Bone marrow aspirate smear: 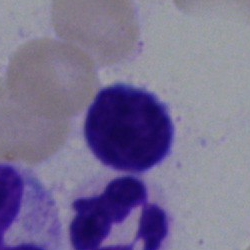Q: What is the morphological classification of this cell?
A: Lymphocyte.